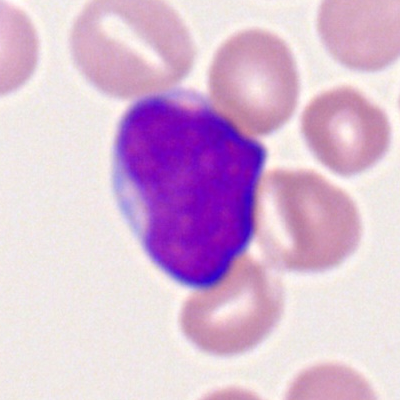 Impression — myeloblast.